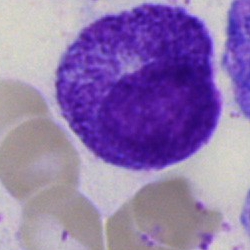

Q: What is shown here?
A: This is a progranulocyte.